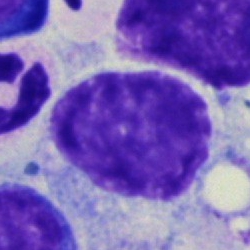Cell = unidentifiable cell.